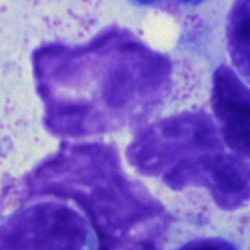Bone marrow smear showing an artefact.